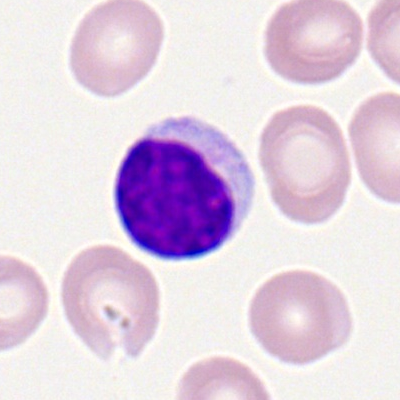 Morphology → typical lymphocyte.